Bone marrow aspirate smear · field centered on one cell — 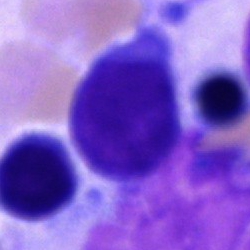
A blast.